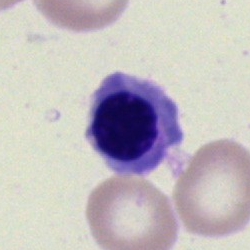
The classification is nucleated red cell.